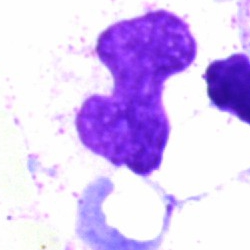

An artifact.